Bone marrow smear. Cropped around one cell
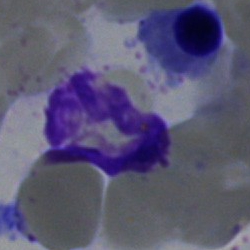

Q: What is shown here?
A: This is an artefact.